40× objective, oil immersion · bone marrow aspirate smear — 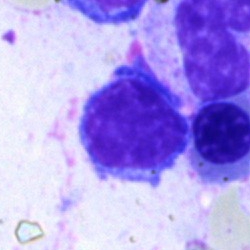

Morphological class: lymphocyte.